Bone marrow smear. 250×250 px
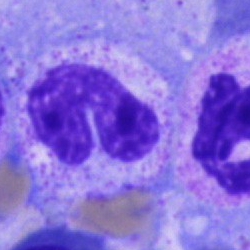This is a neutrophil (band).